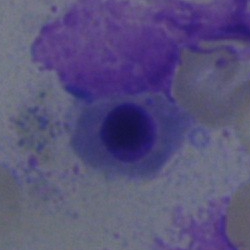The cell is normoblast.